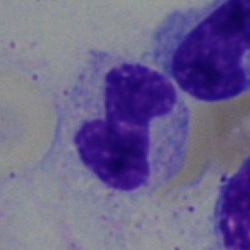 Neutrophil (band).